Brightfield microscopy, 40× oil immersion. May-Grünwald-Giemsa/Pappenheim stain. Bone marrow smear — 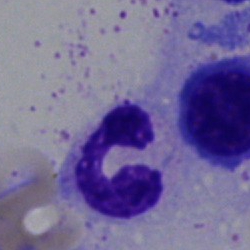Impression → neutrophil (segmented).